Bone marrow smear.
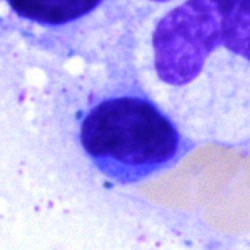
Cell: lymphocyte.